250×250 px; bone marrow smear — 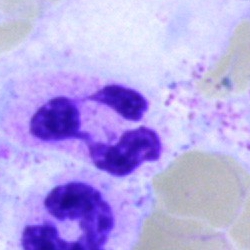

Morphological class — neutrophil (segmented).